250×250; bone marrow aspirate smear.
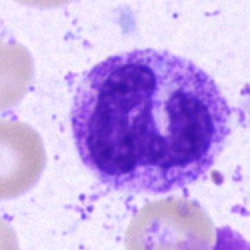
{"cell_type": "neutrophil (segmented)"}